Bone marrow aspirate smear; May-Grünwald-Giemsa/Pappenheim stain; 250×250 px:
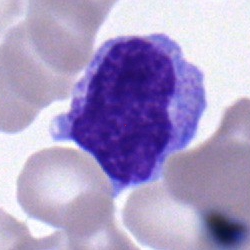A monocyte.